Bone marrow aspirate smear; 250×250 px — 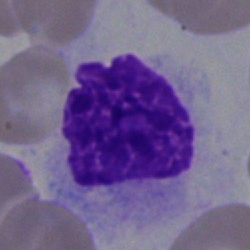 Cell: hairy cell.